Bone marrow smear; 40× oil immersion; May-Grünwald-Giemsa stain
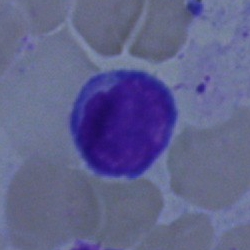
Q: What is the morphological classification of this cell?
A: A lymphocyte.